Bone marrow aspirate smear — 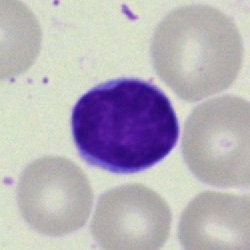Classification = lymphocyte.